Bone marrow aspirate smear — 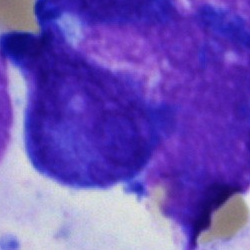Specimen: bone marrow aspirate smear.
Cell: blast.